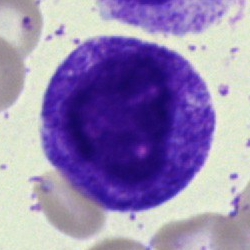Impression — myelocyte.